100× objective, oil immersion · peripheral blood smear · cell of interest centered in the field
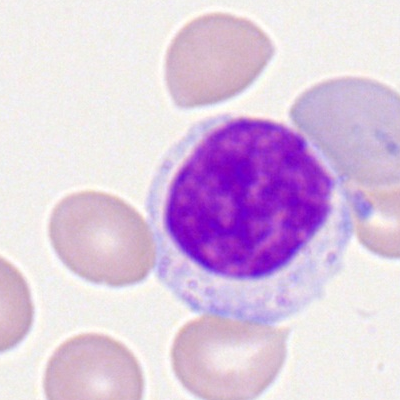

This is a lymphocyte.